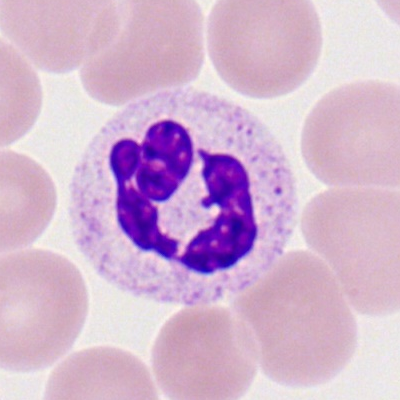

The cell shown is a polymorphonuclear neutrophil.